Bone marrow smear; cropped around one cell:
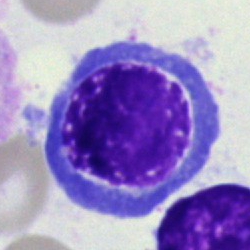
Q: What is shown here?
A: This is an erythroblast.